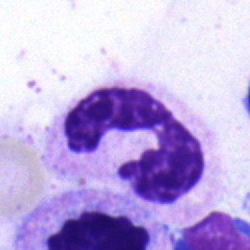
Q: What is shown here?
A: A segmented neutrophil.